400×400; peripheral blood smear:
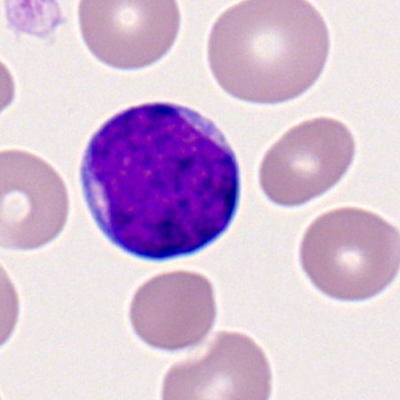 Morphological class: myeloid blast.